Bone marrow aspirate smear · brightfield, 40× oil-immersion objective — 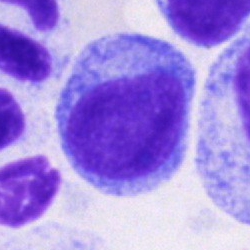This is a blast.